Bone marrow smear — 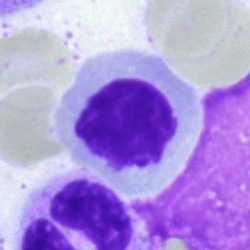
Showing an artefact.